Bone marrow smear — 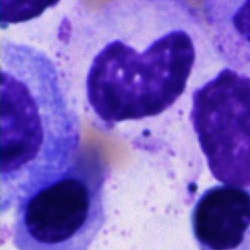
Morphological class: unidentifiable cell.